Bone marrow smear:
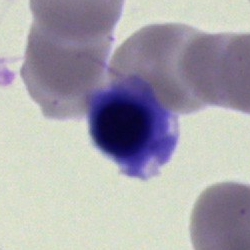

Morphological class: erythroblast.